Cropped around one cell · bone marrow smear · 40× oil immersion
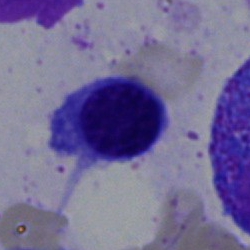

Specimen: bone marrow aspirate smear.
Cell type: nucleated red cell.
Lineage: erythroid.